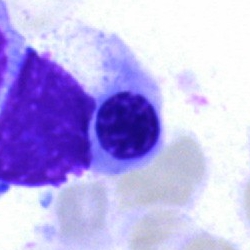
Q: What cell is this?
A: Nucleated red cell.